Bone marrow aspirate smear: 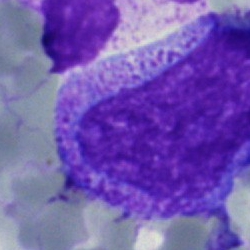 Cell = progranulocyte.